Bone marrow smear:
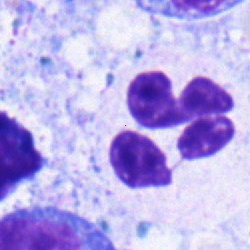

Q: What is shown here?
A: This is a segmented neutrophil.